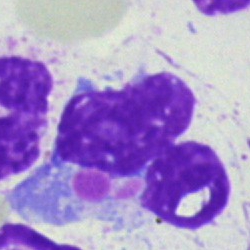 The classification is artifact.